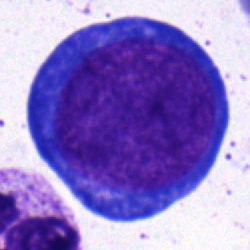Bone marrow smear showing a proerythroblast.